40× objective, oil immersion; bone marrow smear; cell of interest centered in the field
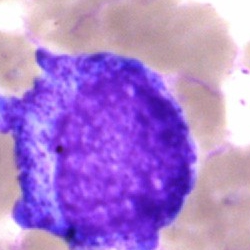Q: Identify the cell.
A: It is a promyelocyte.